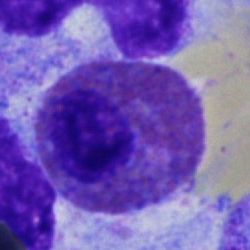Morphological class = basophil.